Bone marrow smear. May-Grünwald-Giemsa/Pappenheim stain. 250 by 250 pixels
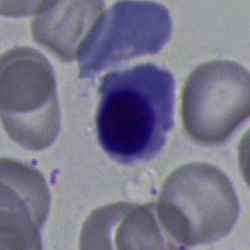

Erythroblast.